Bone marrow smear — 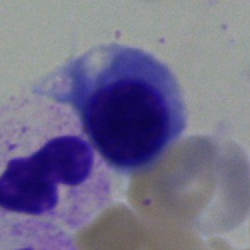
Showing an erythroblast.